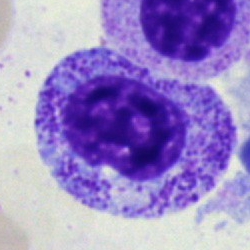Cell — metamyelocyte.